Bone marrow smear — 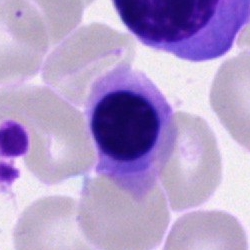Q: Identify the cell.
A: Erythroblast.